Cropped around one cell. May-Grünwald-Giemsa/Pappenheim stain. Bone marrow aspirate smear.
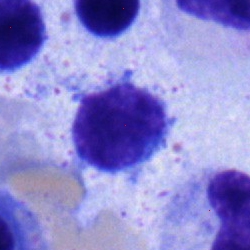
Morphology — lymphocyte.